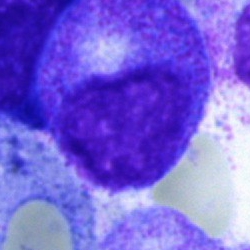Impression — progranulocyte.